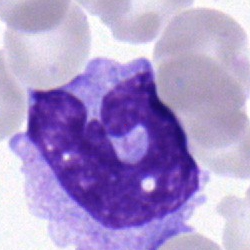Morphology consistent with a monocyte.